Brightfield microscopy, 40× oil immersion. Bone marrow smear. Field centered on one cell.
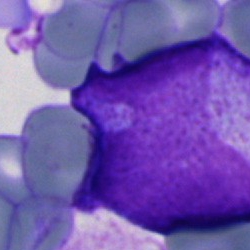 Morphology — blast.